Bone marrow smear
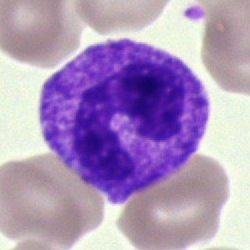The cell shown is a neutrophil (segmented).